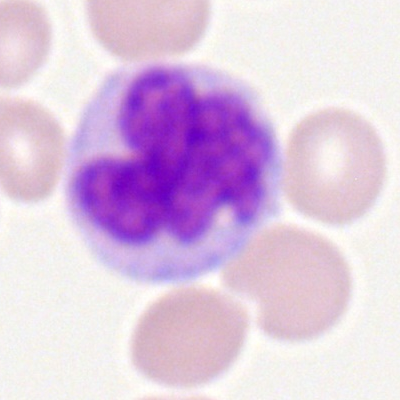
Q: What is the morphological classification of this cell?
A: This is a monocyte.